Bone marrow smear
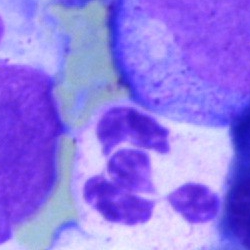

Q: Which cell type is shown here?
A: A polymorphonuclear neutrophil.